Peripheral blood smear — 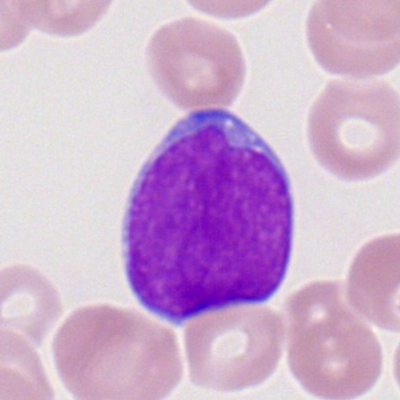

Specimen: peripheral blood smear.
Cell: myeloid blast.